Bone marrow aspirate smear.
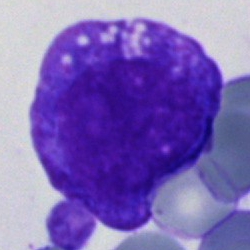 Morphology → blast cell.